Bone marrow smear · brightfield microscopy, 40× oil immersion · cropped around one cell — 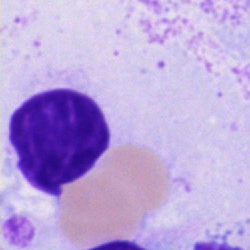Artifact.